Peripheral blood film. 360×363. Imaged on a CellaVision DM96 analyser: 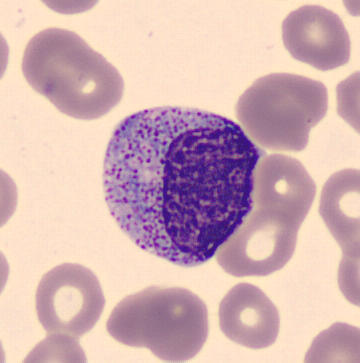
Morphological class — myelocyte.